Peripheral blood film; brightfield, 100× oil-immersion objective
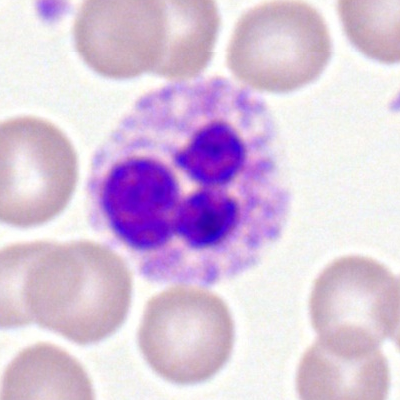Specimen: peripheral blood film.
Morphological class: segmented neutrophil.
Lineage: myeloid.